Bone marrow smear.
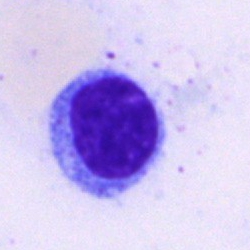 Lymphocyte.